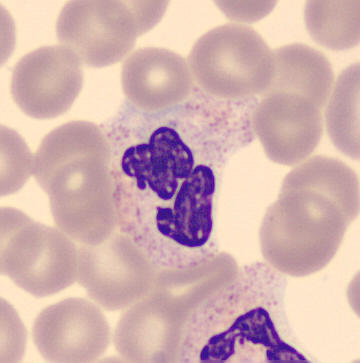

Showing a segmented neutrophil.
Acquisition: Peripheral blood film; single-cell crop.